May-Grünwald-Giemsa/Pappenheim stain; bone marrow aspirate smear.
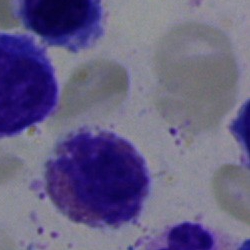Cell type = eosinophil.